Bone marrow smear. Brightfield microscopy, 40× oil immersion
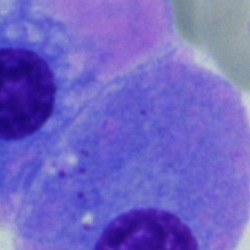 Showing a plasmacyte.